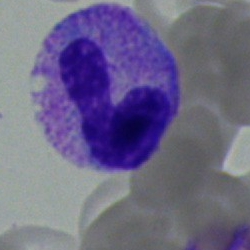

Band-form neutrophil.